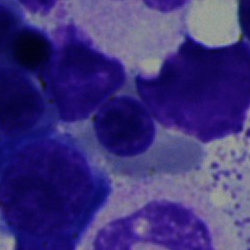
Morphological class: nucleated red cell.